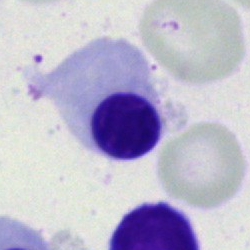

Q: What is shown here?
A: A nucleated red blood cell.